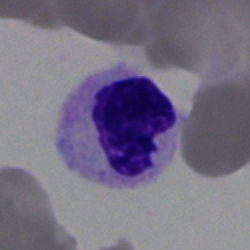Single-cell crop from a bone marrow smear: segmented neutrophil.